Bone marrow aspirate smear · MGG-stained · brightfield microscopy, 40× oil immersion — 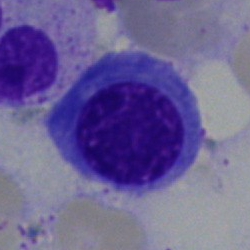
The cell shown is a normoblast.